Bone marrow smear; Pappenheim-stained; single-cell crop:
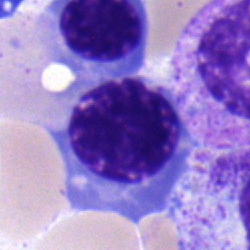
Q: Which cell type is shown here?
A: This is a nucleated red blood cell.